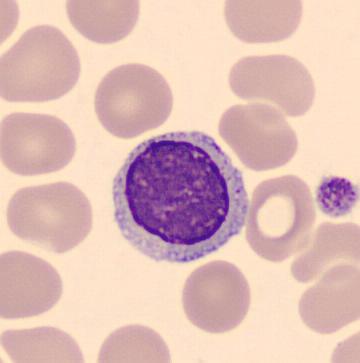 Preparation: Peripheral blood smear. Single-cell crop.
The cell shown is a lymphocyte.